Peripheral blood film:
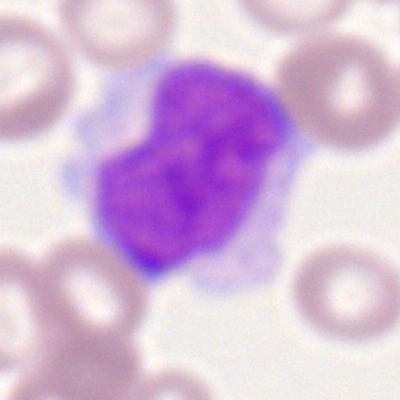Impression — monocyte.